Bone marrow aspirate smear.
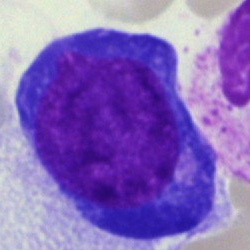

Classification = proerythroblast.